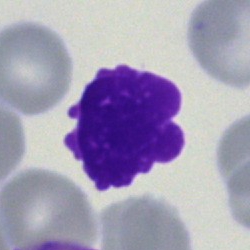

The morphological class is artefact.